Bone marrow smear; 250 by 250 pixels.
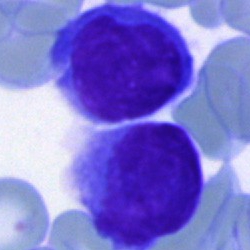 Q: Identify the cell.
A: It is a lymphocyte.